Bone marrow aspirate smear.
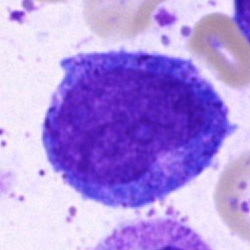 Cell type = promyelocyte.